Bone marrow smear — 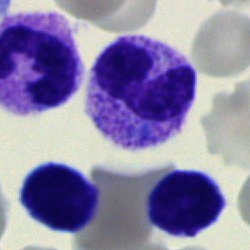

Polymorphonuclear neutrophil.